Bone marrow aspirate smear
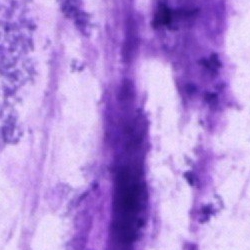 Artefact.